Bone marrow smear: 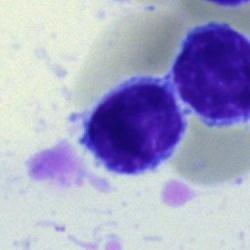 This is a lymphocyte.